250×250 px; field centered on one cell; bone marrow aspirate smear.
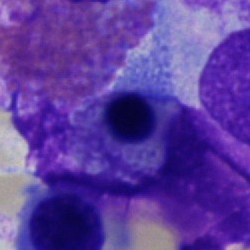The cell is nucleated red cell.